Pappenheim-stained. Bone marrow smear: 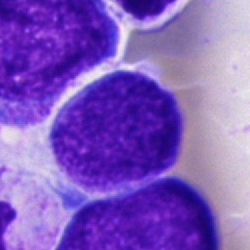

Morphology consistent with a blast.